Bone marrow aspirate smear. 250×250
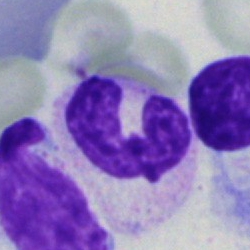

This is a polymorphonuclear neutrophil.